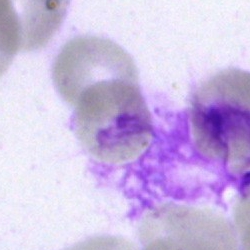 {"cell_type": "artefact"}